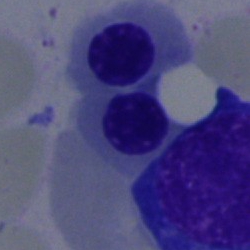Cell type — nucleated red cell.